Bone marrow aspirate smear.
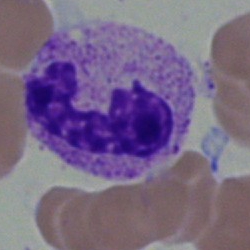 Morphological class = segmented neutrophil.